Bone marrow smear · field centered on one cell: 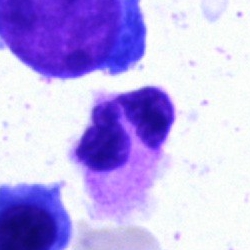

A polymorphonuclear neutrophil.